Bone marrow aspirate smear.
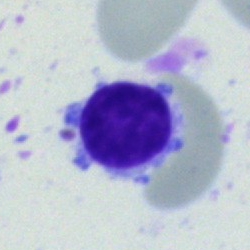 Cell at the center identified as a lymphocyte.